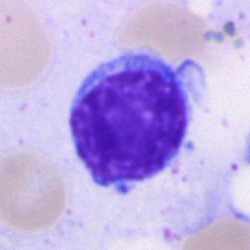Q: What type of cell is this?
A: It is a lymphocyte.